Bone marrow smear
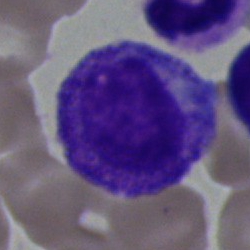

Morphological class: myelocyte.